Field centered on one cell; bone marrow aspirate smear; 250×250 px
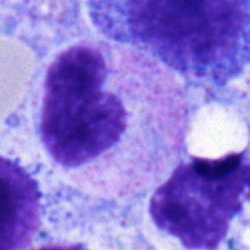
This is a stab cell.